Bone marrow aspirate smear.
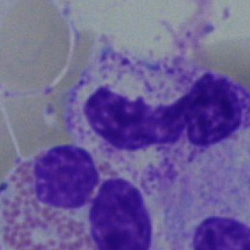 Morphological class: polymorphonuclear neutrophil.